Bone marrow smear. Image size 250×250: 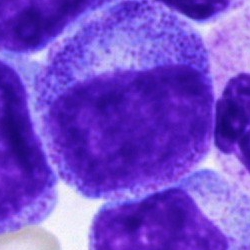

The cell shown is a promyelocyte.